Bone marrow smear
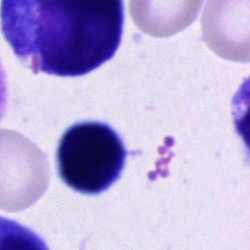
This is an unidentifiable cell.